Bone marrow aspirate smear
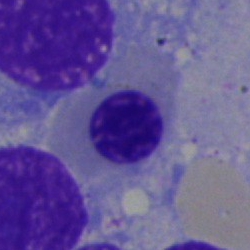

Cell = nucleated red cell.